Bone marrow aspirate smear:
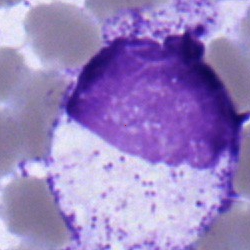 Cell type — myelocyte.